Bone marrow aspirate smear; 250×250:
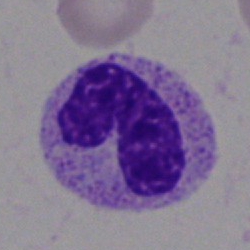
Q: What type of cell is this?
A: A band neutrophil.